Pappenheim-stained · bone marrow aspirate smear:
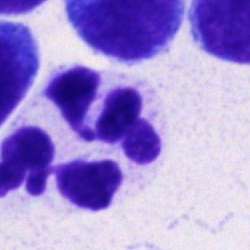
A polymorphonuclear neutrophil.